Bone marrow smear: 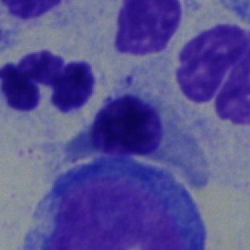
Q: What is the morphological classification of this cell?
A: Nucleated red blood cell.